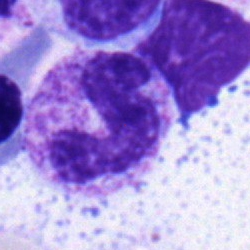

The cell is neutrophil (band).